Bone marrow aspirate smear; 250×250:
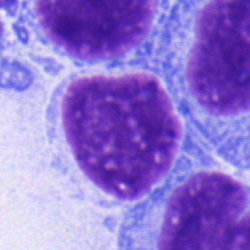Impression → lymphocyte.